Bone marrow aspirate smear; 250×250 px:
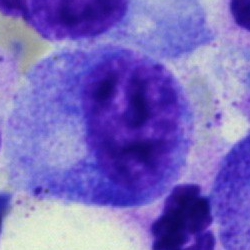 Showing a promyelocyte.